Bone marrow smear
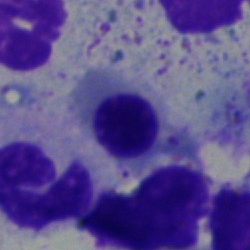Q: Which cell type is shown here?
A: This is a nucleated red cell.